Bone marrow aspirate smear. 250×250 px: 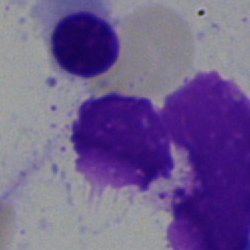

Specimen: bone marrow aspirate smear.
Classification: artefact.